Cropped around one cell · 40× objective, oil immersion · bone marrow smear.
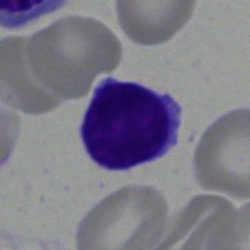
Specimen: bone marrow smear.
Cell type: lymphocyte.
Lineage: lymphoid.